Bone marrow aspirate smear.
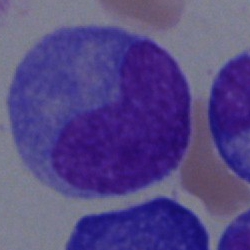

The cell type is progranulocyte.